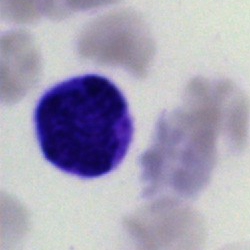Cell — lymphocyte.